Cropped around one cell; bone marrow smear; 250×250 — 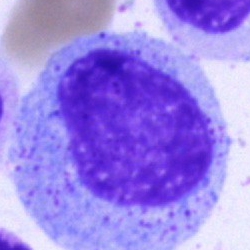Morphology consistent with a promyelocyte.